Bone marrow aspirate smear. Field centered on one cell.
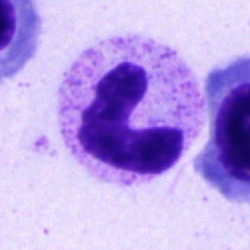
The cell shown is a neutrophil (band).